40× objective, oil immersion; image size 250×250; bone marrow aspirate smear: 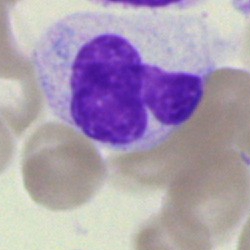{"cell_type": "segmented neutrophil"}